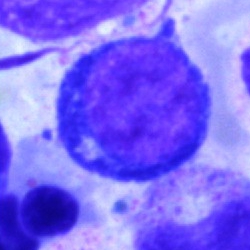
{"cell_type": "proerythroblast", "lineage": "erythroid"}